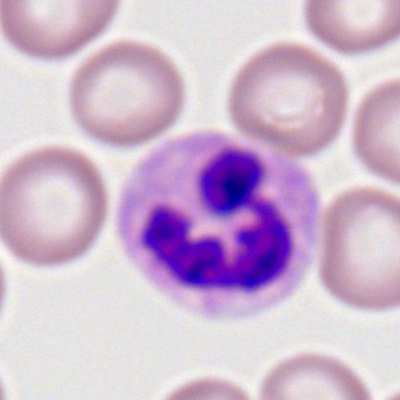 The cell shown is a polymorphonuclear neutrophil.